Bone marrow aspirate smear:
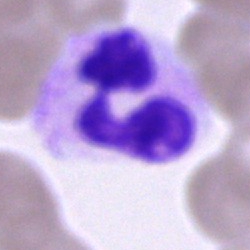

The morphological class is segmented neutrophil.